Bone marrow aspirate smear
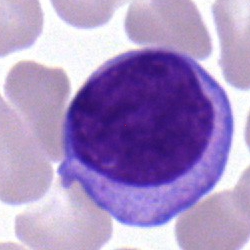 Morphological class: lymphocyte.